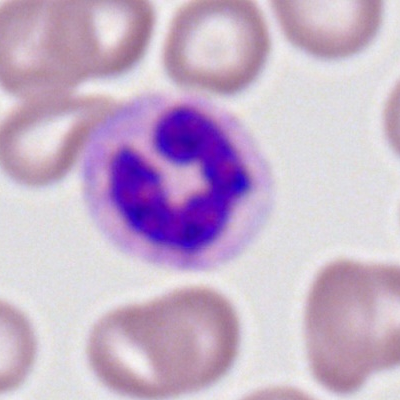The cell is segmented neutrophil.